Bone marrow aspirate smear.
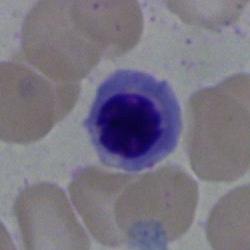

Cell at the center identified as an erythroblast.